Bone marrow smear
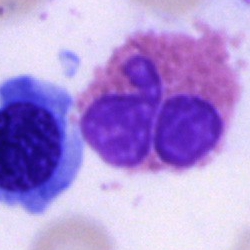This is an eosinophil.